Bone marrow aspirate smear: 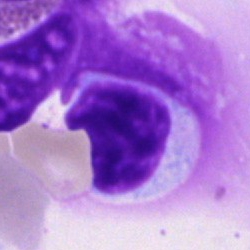
This is a lymphocyte.